40× oil immersion. May-Grünwald-Giemsa stain. Bone marrow aspirate smear.
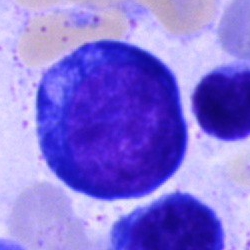Cell at the center identified as a pronormoblast.